Bone marrow smear — 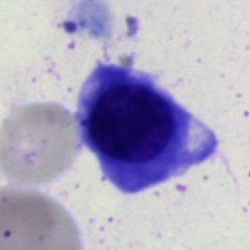
This is a nucleated red cell.